May-Grünwald-Giemsa stain. Bone marrow smear
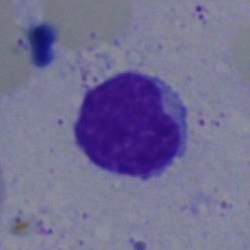Lymphocyte.